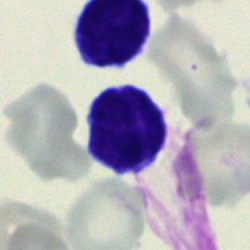
Classification — lymphocyte.